Bone marrow aspirate smear — 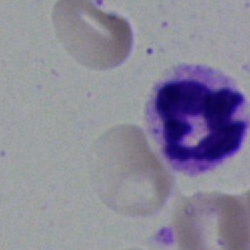Morphological class: neutrophil (segmented).